May-Grünwald-Giemsa/Pappenheim stain; bone marrow aspirate smear:
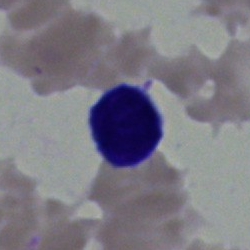

This is a lymphocyte.